Bone marrow aspirate smear — 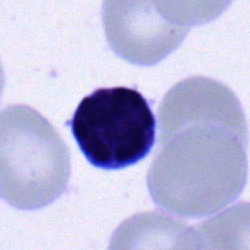 Impression — lymphocyte.